Pappenheim-stained. Bone marrow smear
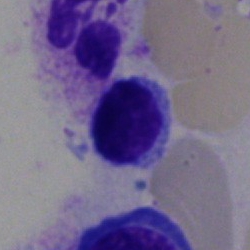
The cell type is lymphocyte.